Peripheral blood smear · imaged on a CellaVision DM96 analyser: 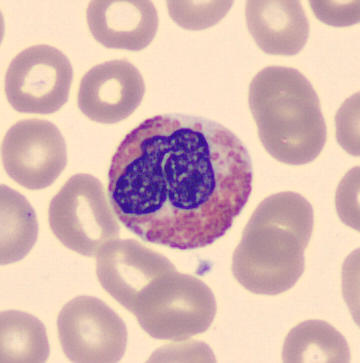
Cell type = eosinophilic granulocyte.